Peripheral blood smear
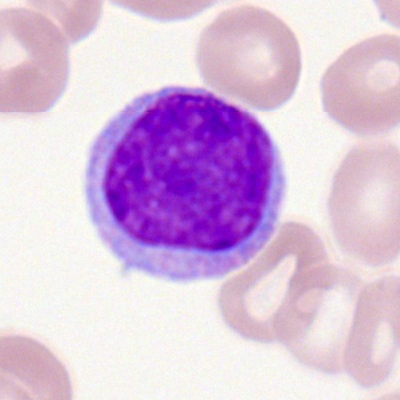 Q: What type of cell is this?
A: Typical lymphocyte.